Bone marrow smear.
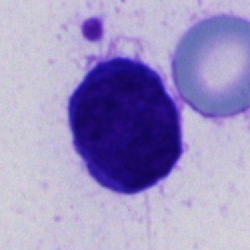
Impression — unidentifiable cell.